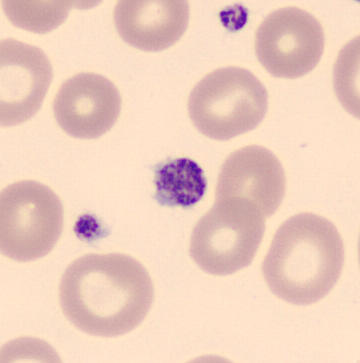 Showing a thrombocyte.